Cell of interest centered in the field. Bone marrow smear. Brightfield, 40× oil-immersion objective.
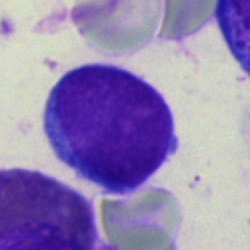 Morphology consistent with a lymphocyte.